40× oil immersion; bone marrow aspirate smear: 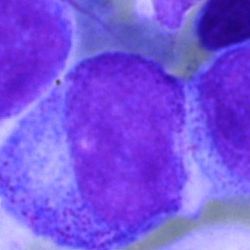 This is a promyelocyte.